Bone marrow aspirate smear — 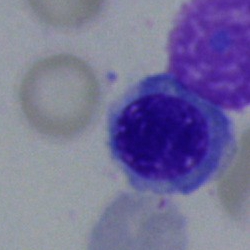
This is a nucleated red blood cell.